Bone marrow aspirate smear
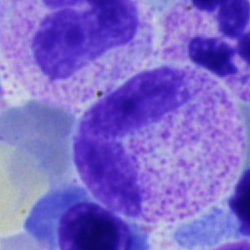
Morphology consistent with a band neutrophil.